Romanowsky-type stain; peripheral blood smear; single-cell crop:
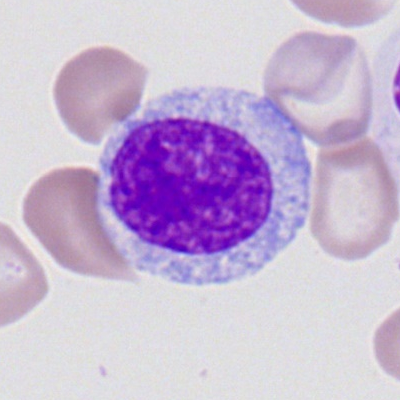
This is a monocyte.